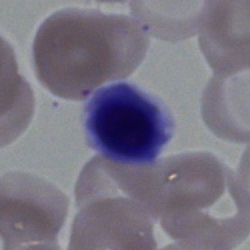
Specimen: bone marrow aspirate smear.
Cell type: normoblast.
Lineage: erythroid.